250×250 px; bone marrow aspirate smear: 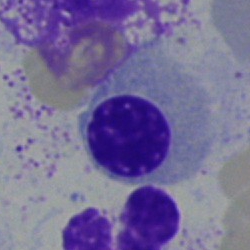

The morphological class is neutrophil (segmented).